Bone marrow aspirate smear — 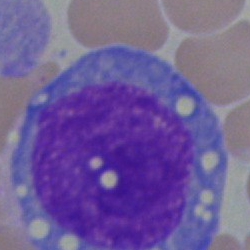

Cell type — blast.